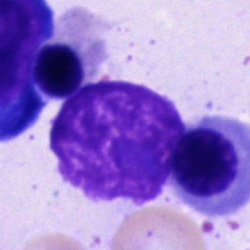 Bone marrow smear showing an artefact.